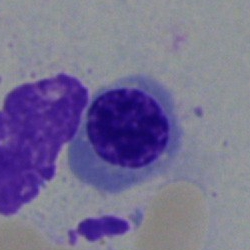

Morphological class = nucleated red cell.